May-Grünwald-Giemsa stain; bone marrow smear; 250 by 250 pixels
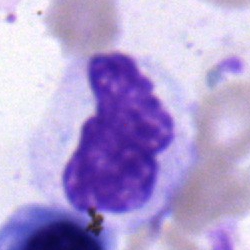 Q: What type of cell is this?
A: A neutrophil (segmented).